Bone marrow aspirate smear · 250×250
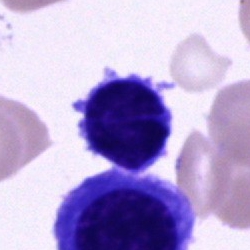Cell at the center identified as a lymphocyte.